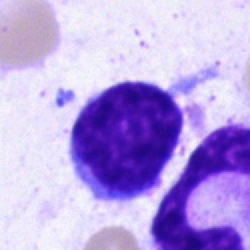
{"cell_type": "lymphocyte", "lineage": "lymphoid"}